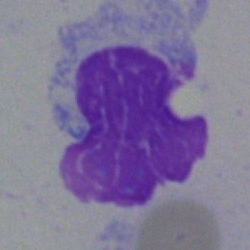Q: What is shown here?
A: An artifact.